Field centered on one cell. Bone marrow aspirate smear — 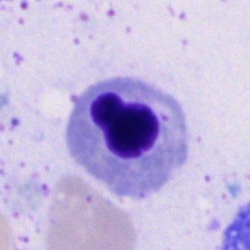
Classification: nucleated red cell.